Bone marrow smear.
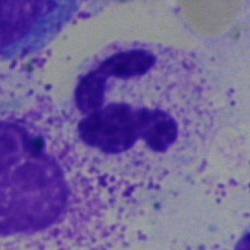
The classification is segmented neutrophil.